250 by 250 pixels · bone marrow smear:
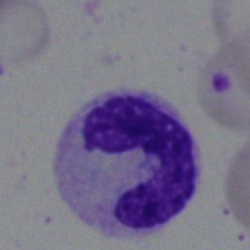

Showing a segmented neutrophil.